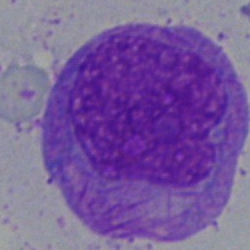

Classification — cell with bundled Auer rods.